Bone marrow smear
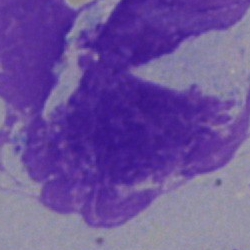This is an artefact.